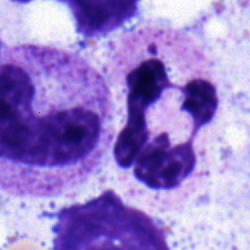
Bone marrow smear showing a segmented neutrophil.